MGG-stained · bone marrow smear · 250×250.
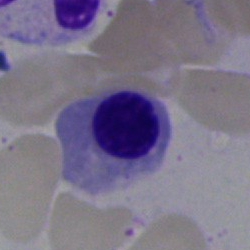

Impression → erythroblast.